Bone marrow smear
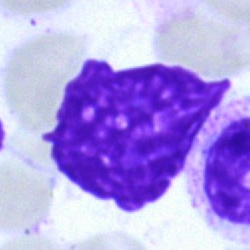

Morphological class = artefact.